Field centered on one cell · bone marrow aspirate smear: 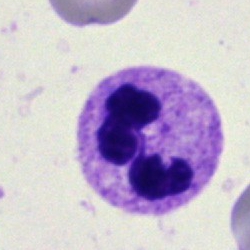 Polymorphonuclear neutrophil.